250×250 px · bone marrow aspirate smear: 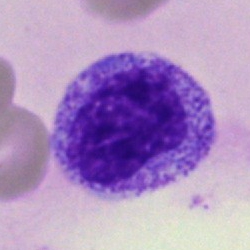
Cell: metamyelocyte.